Peripheral blood film — 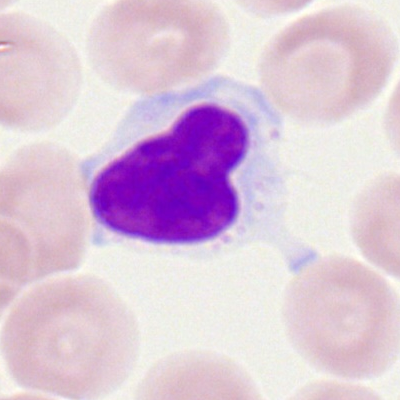 Cell at the center identified as a lymphocyte.